Peripheral blood film — 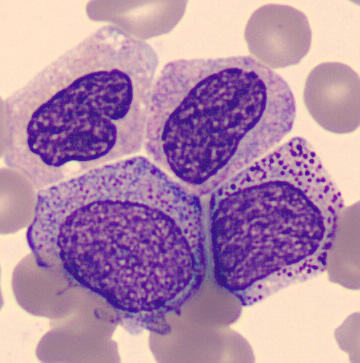Q: What type of cell is this?
A: It is a progranulocyte.